Bone marrow smear · May-Grünwald-Giemsa stain · image size 250×250.
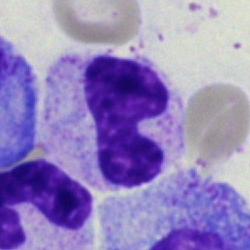 The classification is band neutrophil.